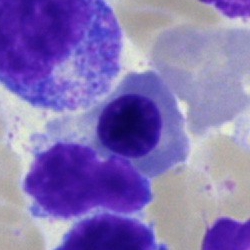

The cell is nucleated red blood cell.